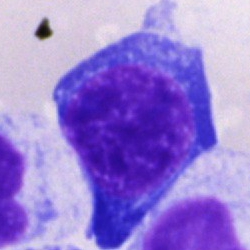 The cell is normoblast.